Bone marrow aspirate smear; 250 by 250 pixels; MGG-stained:
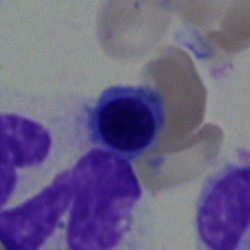
Cell — nucleated red cell.